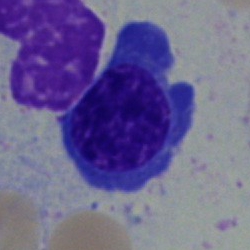Specimen: bone marrow aspirate smear.
Cell type: nucleated red blood cell.
Lineage: erythroid.